400×400 px; cell of interest centered in the field; peripheral blood smear.
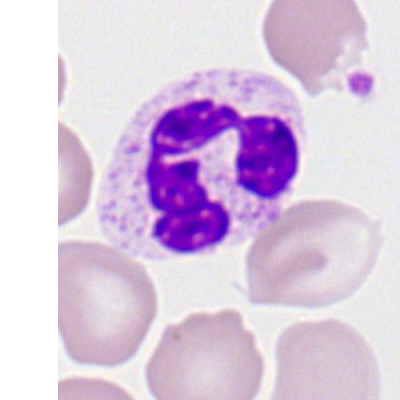 Morphology → segmented neutrophil.